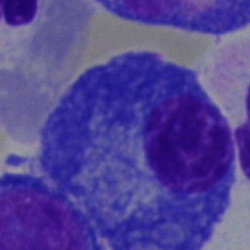
The cell type is plasmacyte.